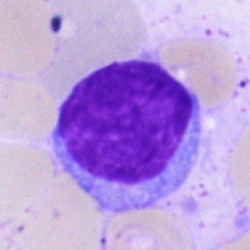

Impression — lymphocyte.